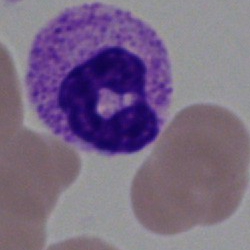Segmented neutrophil.